40× objective, oil immersion. 250×250 px. Bone marrow smear.
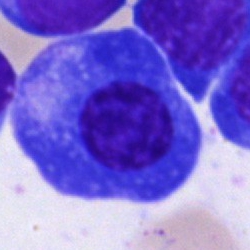 Showing a plasma cell.